Bone marrow aspirate smear:
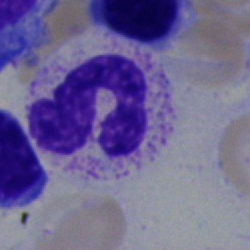 Impression — segmented neutrophil.